Brightfield, 40× oil-immersion objective. Cell of interest centered in the field. Bone marrow smear:
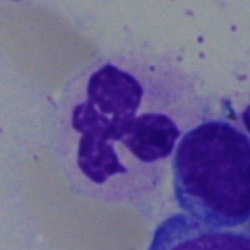
Cell: segmented neutrophil.